Cell of interest centered in the field · bone marrow aspirate smear
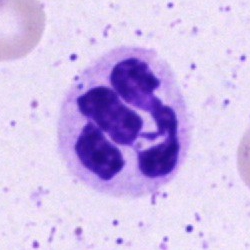

A segmented neutrophil.